Peripheral blood film · 100× oil immersion, 14.14 px/µm.
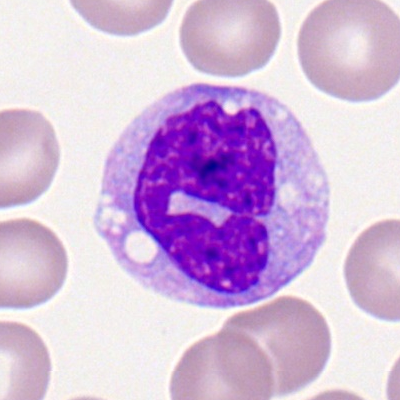
Classification = monocyte.